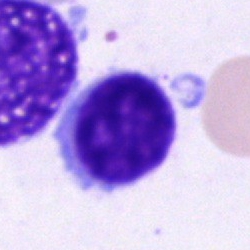Cell: lymphocyte.